Bone marrow smear:
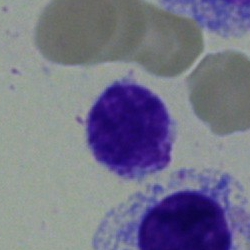Q: What cell is this?
A: It is a lymphocyte.